Brightfield, 40× oil-immersion objective. Bone marrow aspirate smear: 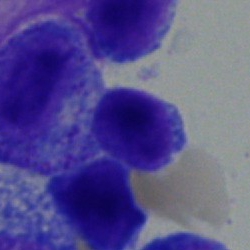Q: Identify the cell.
A: A lymphocyte.